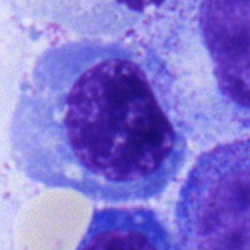Q: Identify the cell.
A: Plasma cell.